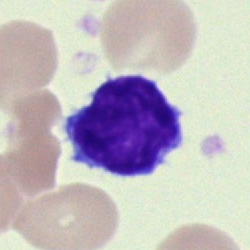Bone marrow aspirate smear, cell at the center — lymphocyte.